Cropped around one cell · bone marrow smear · brightfield, 40× oil-immersion objective.
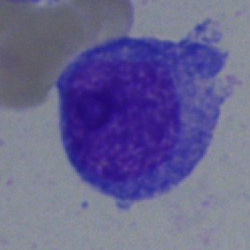Cell type — blast cell.